Bone marrow smear. 40× oil immersion.
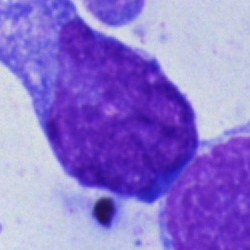 Morphology consistent with a blast.